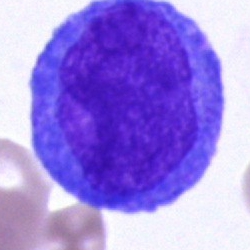This is a blast cell.